Bone marrow aspirate smear. Brightfield, 40× oil-immersion objective: 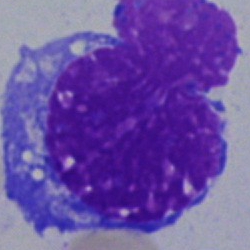
Cell at the center identified as an artifact.